Bone marrow smear — 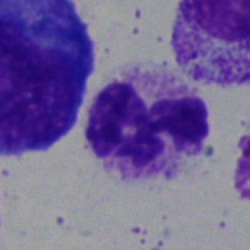 Neutrophil (segmented).